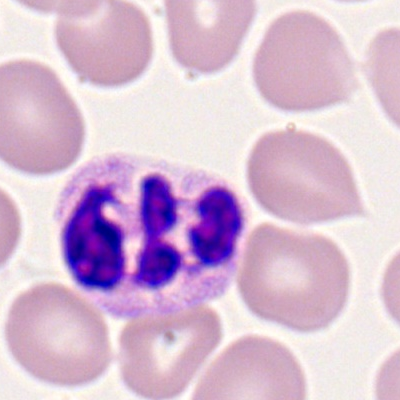

Morphological class: segmented neutrophil.